Cropped around one cell. Bone marrow aspirate smear. May-Grünwald-Giemsa/Pappenheim stain — 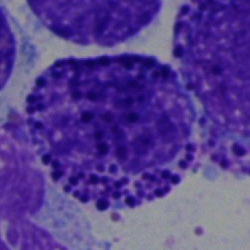
Morphological class — basophil.